Bone marrow aspirate smear
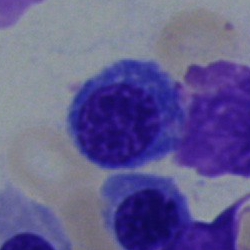
Specimen: bone marrow aspirate smear.
Classification: erythroblast.